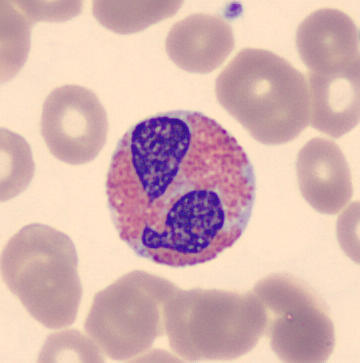Image: Cropped around one cell; peripheral blood film; 360 by 363 pixels. Impression — eosinophil.